100× oil immersion. Peripheral blood smear — 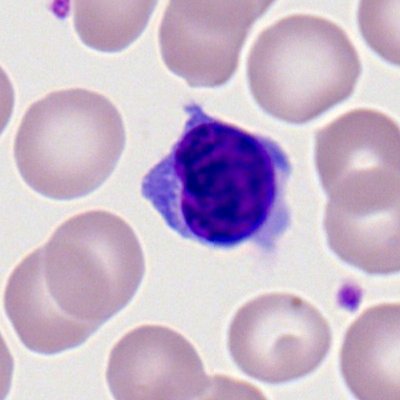
Morphological class = typical lymphocyte.